Bone marrow aspirate smear:
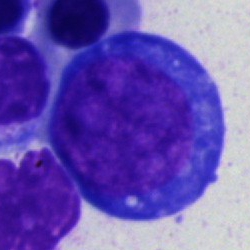Cell at the center identified as a proerythroblast.